Bone marrow smear:
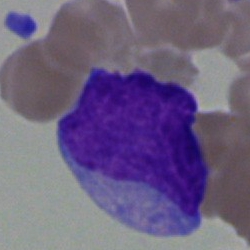

This is a blast cell.